Bone marrow aspirate smear
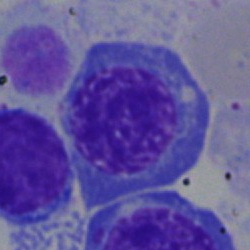

Specimen: bone marrow aspirate smear.
Cell type: nucleated red blood cell.
Lineage: erythroid.